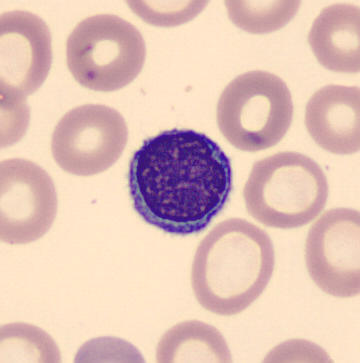Q: What is the morphological classification of this cell?
A: Lymphocyte. Image: MGG stain. Imaged on a CellaVision DM96 analyser. Peripheral blood smear.